Bone marrow smear · MGG-stained
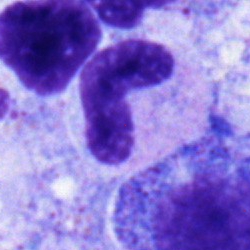

Q: What is the morphological classification of this cell?
A: This is a stab cell.